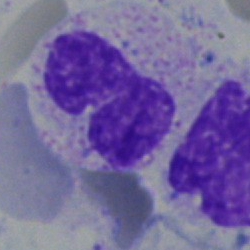
The cell is segmented neutrophil.